Bone marrow aspirate smear; 250×250
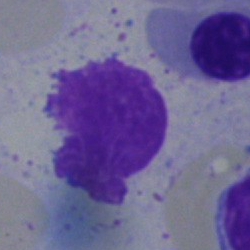 Cell type: artifact.